Bone marrow smear. Image size 250×250. Cell of interest centered in the field
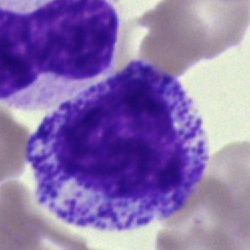

The cell is myelocyte.